Bone marrow aspirate smear: 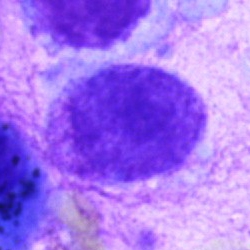

{"cell_type": "artifact"}